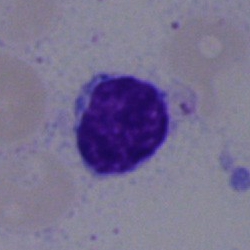
Single-cell crop from a bone marrow smear: lymphocyte.